Peripheral blood film.
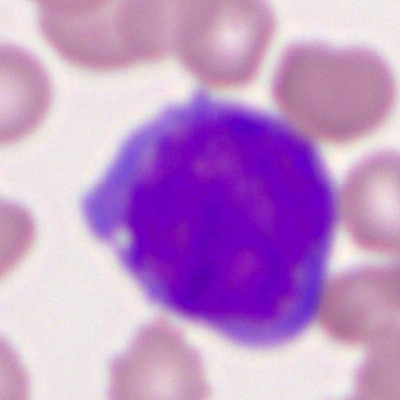

Q: What is shown here?
A: Myeloblast.